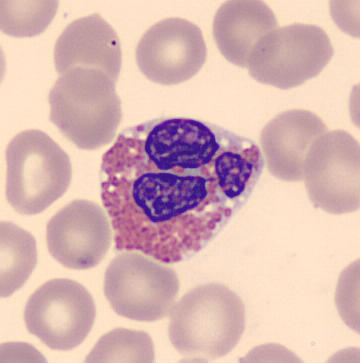 Specimen: peripheral blood film.
Cell type: eosinophil.
Lineage: myeloid.